Bone marrow aspirate smear — 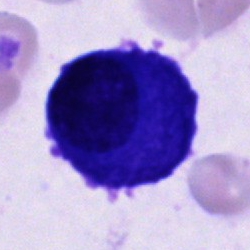Morphology → plasmacyte.